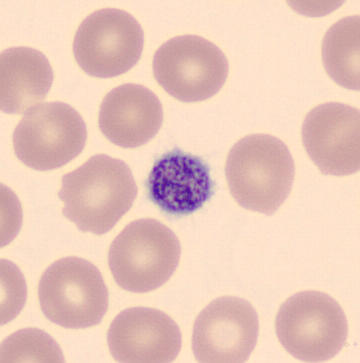360×363; MGG stain; peripheral blood smear. Morphological class: thrombocyte.